Bone marrow smear — 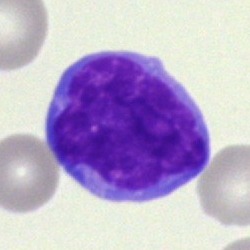

Impression — blast.